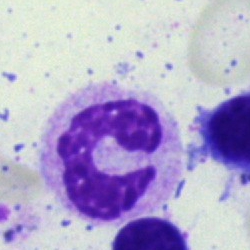 Specimen: bone marrow aspirate smear.
Morphological class: neutrophil (segmented).
Lineage: myeloid.